Pappenheim-stained; bone marrow smear
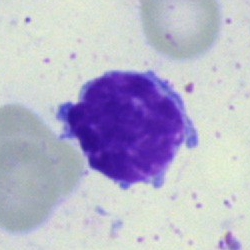
{"cell_type": "lymphocyte", "lineage": "lymphoid"}